Cropped around one cell · bone marrow aspirate smear.
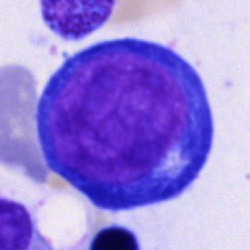
Impression — proerythroblast.